Image size 250×250; bone marrow aspirate smear; cell of interest centered in the field:
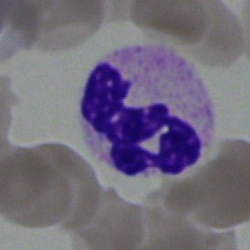Showing a polymorphonuclear neutrophil.